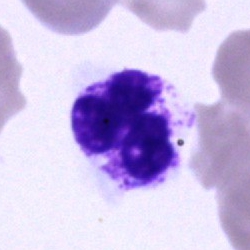
Morphology — polymorphonuclear neutrophil.